Bone marrow aspirate smear.
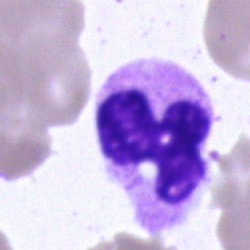 A segmented neutrophil.